Bone marrow aspirate smear.
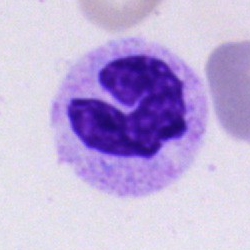 Q: What type of cell is this?
A: It is a neutrophil (band).